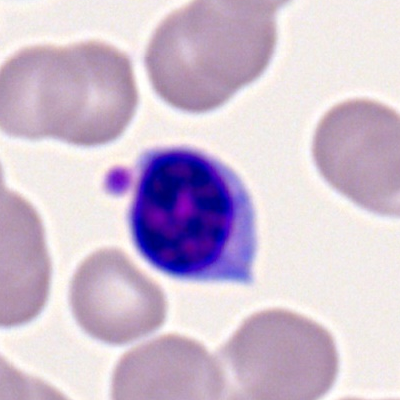
Specimen: peripheral blood film.
Morphological class: lymphocyte.
Lineage: lymphoid.